Bone marrow smear
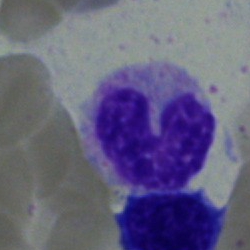 Morphological class = stab cell.